Peripheral blood smear; Romanowsky-type stain
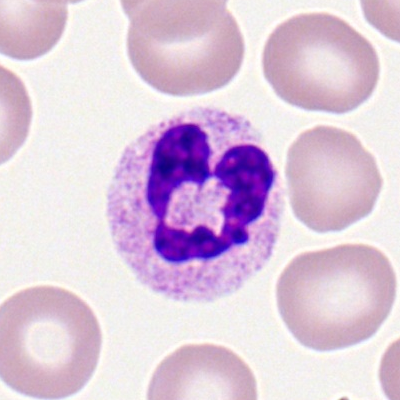Impression — segmented neutrophil.